40× oil immersion. Bone marrow aspirate smear — 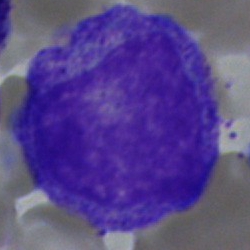Cell type: progranulocyte.